Bone marrow smear. Brightfield, 40× oil-immersion objective. 250 by 250 pixels:
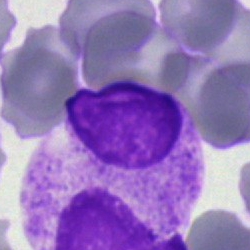
This is an artifact.